Bone marrow smear — 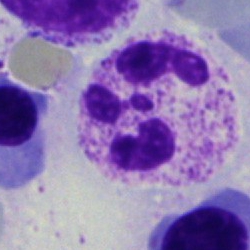
Segmented neutrophil.